Bone marrow smear · brightfield, 40× oil-immersion objective.
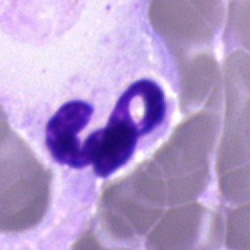This is a neutrophil (segmented).